Bone marrow smear.
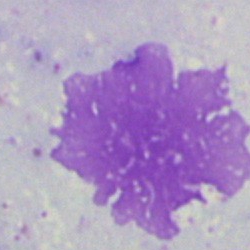

Artifact.